Bone marrow smear. Cropped around one cell. Pappenheim-stained — 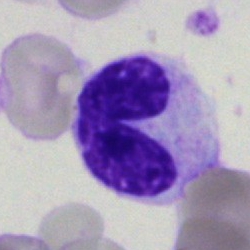
Q: What type of cell is this?
A: It is a band neutrophil.